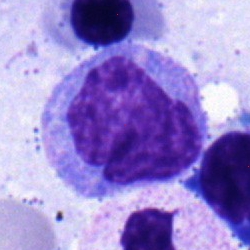 Specimen: bone marrow aspirate smear.
Classification: monocyte.
Lineage: myeloid.